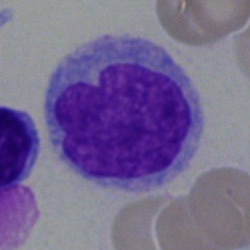

Bone marrow aspirate smear, cell at the center — monocyte.